40× objective, oil immersion. Bone marrow aspirate smear: 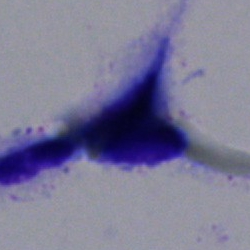

The cell shown is an artefact.